Cell of interest centered in the field · bone marrow smear · 250×250 px — 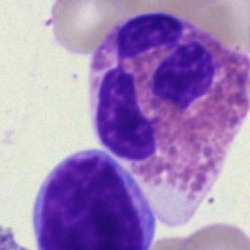This is an eosinophil.